Bone marrow smear · 40× oil immersion: 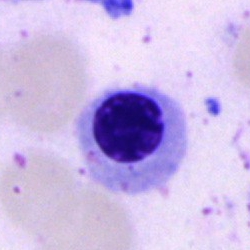Specimen: bone marrow smear.
Morphological class: erythroblast.